Bone marrow aspirate smear: 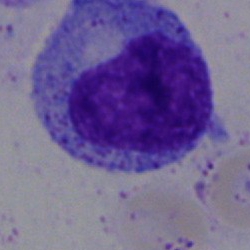
{"cell_type": "progranulocyte"}